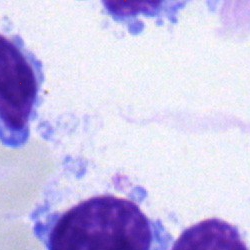 Q: What type of cell is this?
A: Lymphocyte.